40× objective, oil immersion; bone marrow aspirate smear; 250×250 — 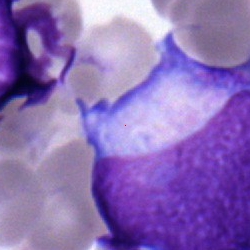 Morphological class — progranulocyte.